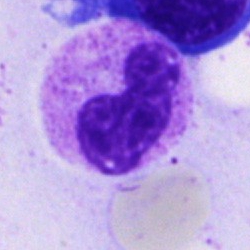Morphology consistent with a neutrophil (segmented).